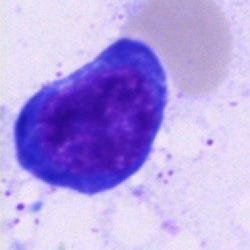
Morphology consistent with a proerythroblast.